Bone marrow aspirate smear
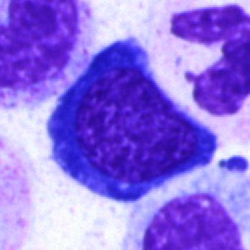Morphology — normoblast.